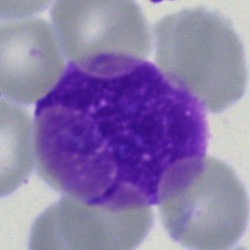{"cell_type": "artifact"}